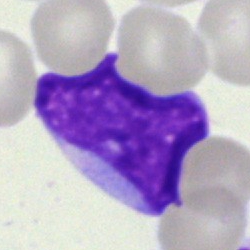
Classification: blast cell.